Bone marrow aspirate smear.
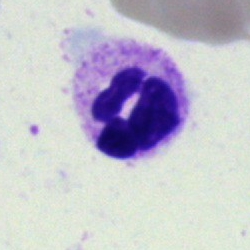Cell type: polymorphonuclear neutrophil.